Bone marrow aspirate smear.
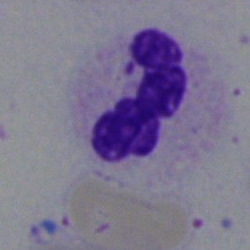 Morphology — segmented neutrophil.